Bone marrow smear; 40× objective, oil immersion:
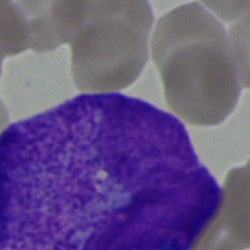This is a blast cell.